40× objective, oil immersion; bone marrow smear; cell of interest centered in the field — 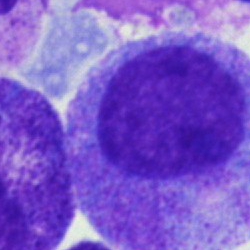A progranulocyte.